Bone marrow aspirate smear: 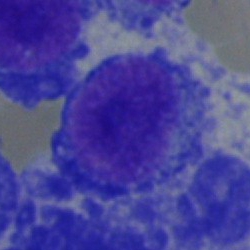Specimen: bone marrow smear.
Classification: plasmacyte.
Lineage: lymphoid.